Bone marrow aspirate smear — 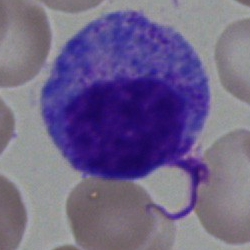
Morphological class — promyelocyte.